Bone marrow aspirate smear · cell of interest centered in the field
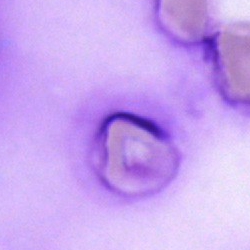

Q: What is shown here?
A: Artefact.